Bone marrow aspirate smear: 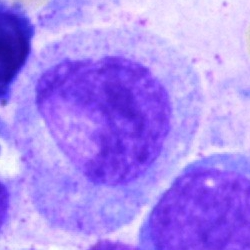Cell at the center identified as a myelocyte.